Bone marrow smear — 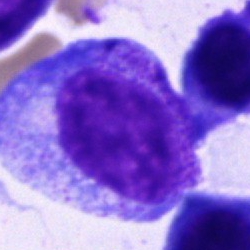 Q: What cell is this?
A: A progranulocyte.